Bone marrow aspirate smear: 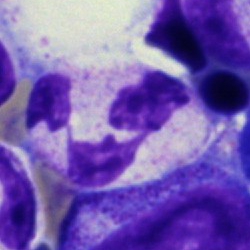Neutrophil (segmented).